Bone marrow smear
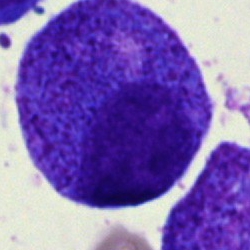Morphological class = promyelocyte.